Bone marrow aspirate smear:
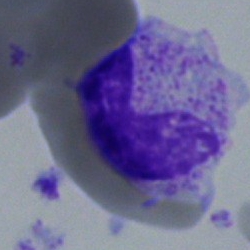

Showing a metamyelocyte.